Bone marrow aspirate smear — 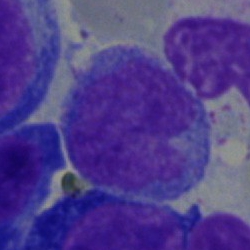

A blast.